Peripheral blood film: 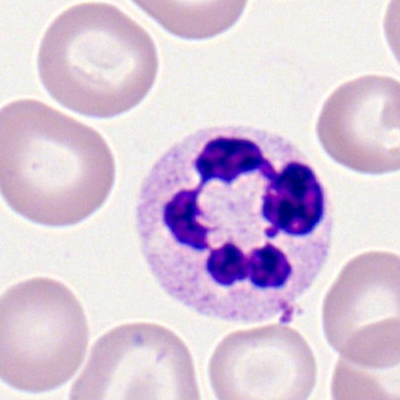
{"cell_type": "segmented neutrophil", "lineage": "myeloid"}